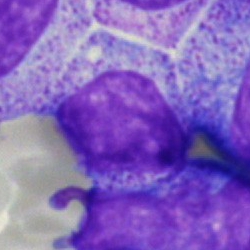 {"cell_type": "myelocyte"}